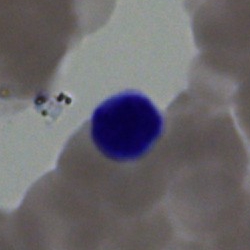
Bone marrow smear showing a lymphocyte.